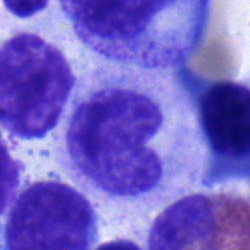

Q: Which cell type is shown here?
A: Neutrophil (band).